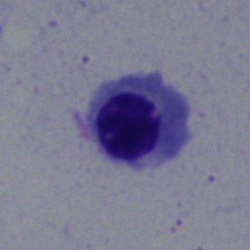

Specimen: bone marrow smear.
Cell: nucleated red blood cell.